Bone marrow smear: 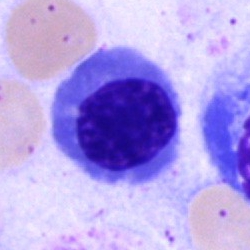

Specimen: bone marrow aspirate smear.
Classification: normoblast.